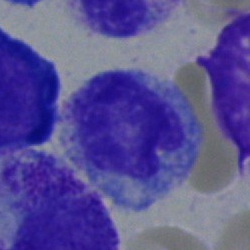

Showing a monocyte.